Field centered on one cell; bone marrow smear
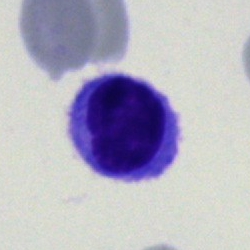
Cell type = lymphocyte.